Romanowsky stain · peripheral blood smear.
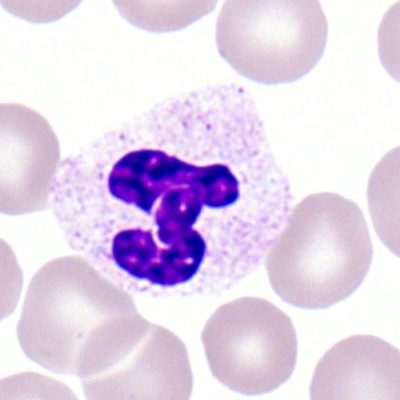 Cell — neutrophil (segmented).